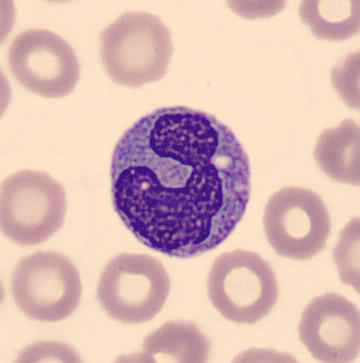 Specimen: peripheral blood film.
Cell: monocyte.
Lineage: myeloid.

May-Grünwald-Giemsa-stained.